Field centered on one cell · bone marrow aspirate smear: 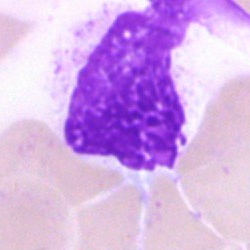 Morphology consistent with an artefact.